Brightfield microscopy, 40× oil immersion. Bone marrow aspirate smear.
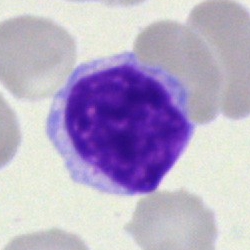

Lymphocyte.